Bone marrow aspirate smear:
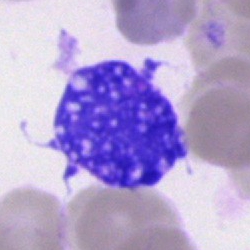

Specimen: bone marrow aspirate smear.
Morphological class: artefact.